Bone marrow aspirate smear; single-cell crop: 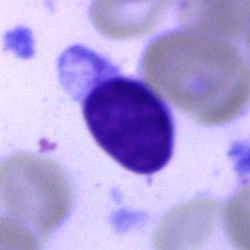

Cell at the center identified as a lymphocyte.